Bone marrow smear: 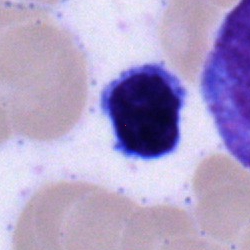Cell at the center identified as a lymphocyte.